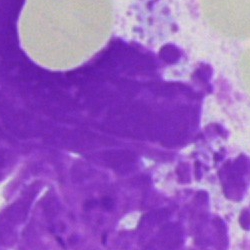
The classification is artefact.